250×250 px · bone marrow smear
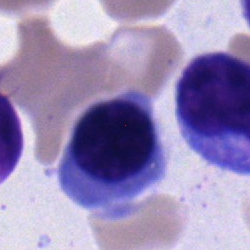
Morphology consistent with an erythroblast.